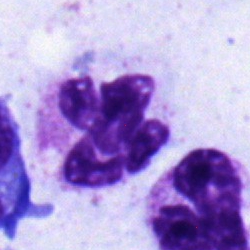Bone marrow smear showing a polymorphonuclear neutrophil.